Pappenheim-stained; single-cell crop; bone marrow smear — 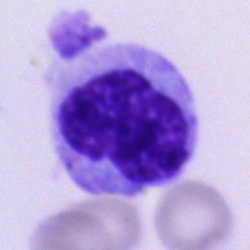
Q: What cell is this?
A: A monocyte.